Bone marrow smear.
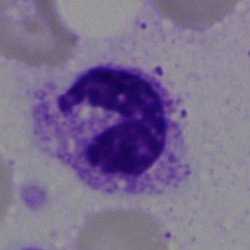

{"cell_type": "segmented neutrophil", "lineage": "myeloid"}